Brightfield, 40× oil-immersion objective. 250×250. Bone marrow smear
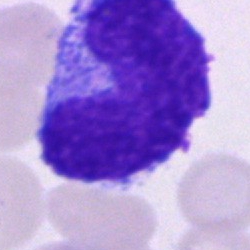 Morphology consistent with an unidentifiable cell.